Bone marrow smear; May-Grünwald-Giemsa stain; brightfield microscopy, 40× oil immersion.
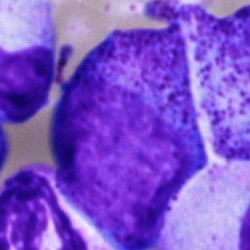

Progranulocyte.